Bone marrow aspirate smear · field centered on one cell — 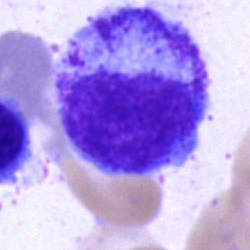Classification — promyelocyte.